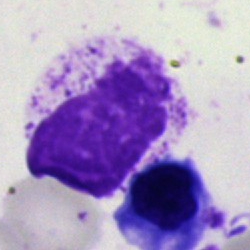

Morphology — artefact.